Pappenheim-stained; bone marrow smear — 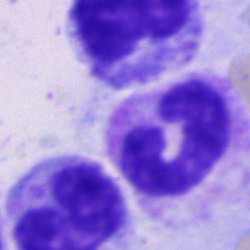 A band neutrophil.